Bone marrow smear
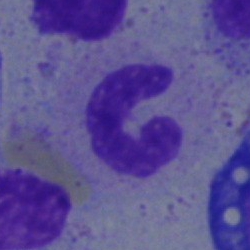Classification = band neutrophil.